Bone marrow aspirate smear
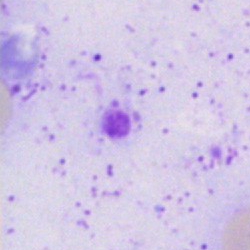
Cell — artefact.